Bone marrow smear.
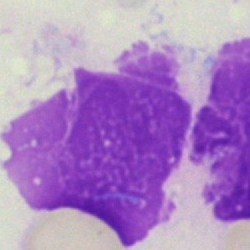

Cell: artefact.